MGG-stained · bone marrow smear:
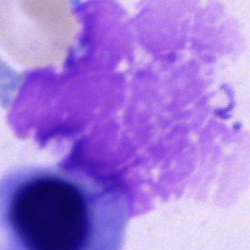
{"cell_type": "artefact"}